MGG-stained; bone marrow aspirate smear: 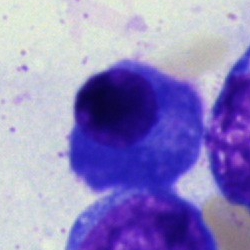Q: What is the morphological classification of this cell?
A: A plasmacyte.